Bone marrow aspirate smear — 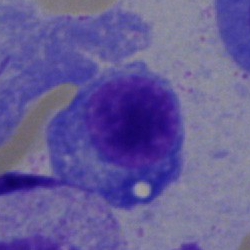
A plasma cell.